Bone marrow smear: 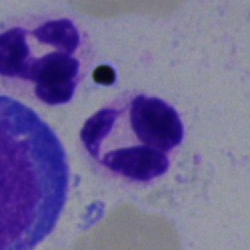

The cell shown is a segmented neutrophil.